250 by 250 pixels. Bone marrow smear. 40× objective, oil immersion
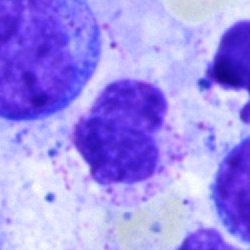

Q: What is the morphological classification of this cell?
A: A segmented neutrophil.